Bone marrow aspirate smear — 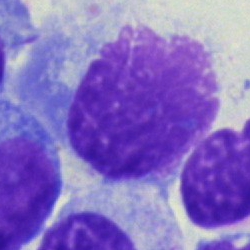 Q: What is shown here?
A: An artefact.